Bone marrow aspirate smear.
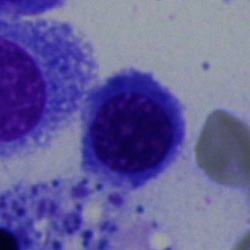
This is a nucleated red blood cell.